Peripheral blood smear · M8 digital microscope (Precipoint), 100× oil immersion · 400×400: 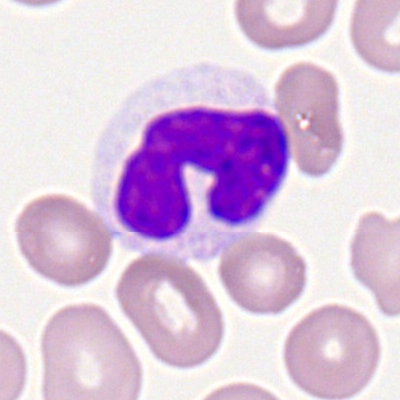Morphology — polymorphonuclear neutrophil.